MGG-stained · bone marrow aspirate smear:
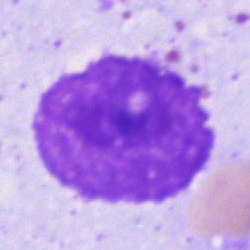 This is an artefact.